Bone marrow aspirate smear: 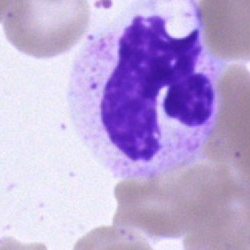 Morphological class = polymorphonuclear neutrophil.